Bone marrow aspirate smear: 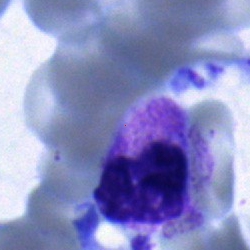

The cell shown is a band-form neutrophil.